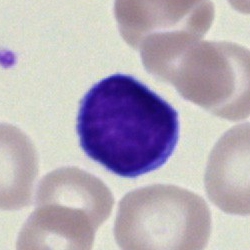

A lymphocyte on a bone marrow smear.